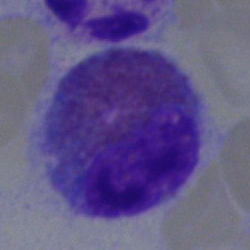 Morphology — eosinophil.